Bone marrow smear
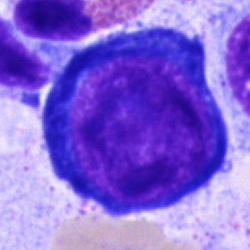 Cell type = pronormoblast.